Peripheral blood film. Romanowsky-type stain:
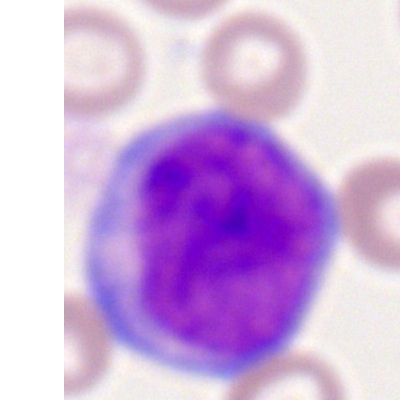

Impression → myeloblast.